Cell of interest centered in the field. Bone marrow smear — 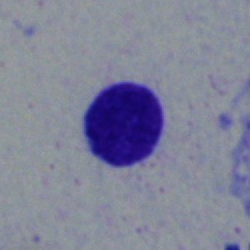 {"cell_type": "lymphocyte", "lineage": "lymphoid"}